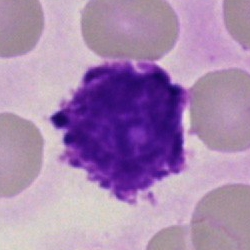

Specimen: bone marrow aspirate smear.
Cell: artefact.